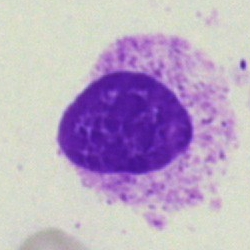
Specimen: bone marrow aspirate smear.
Cell type: artifact.